Bone marrow aspirate smear — 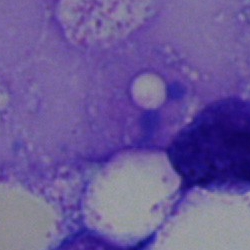
Cell at the center identified as an artefact.